Bone marrow aspirate smear.
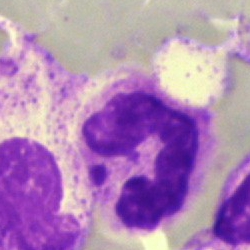Morphological class = neutrophil (segmented).